Bone marrow aspirate smear: 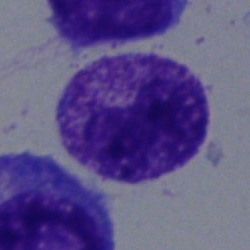 Specimen: bone marrow smear.
Morphological class: metamyelocyte.